Bone marrow aspirate smear:
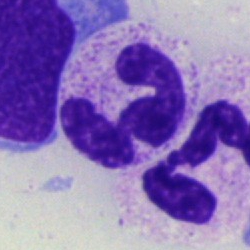

Q: What is shown here?
A: Neutrophil (segmented).